Bone marrow aspirate smear
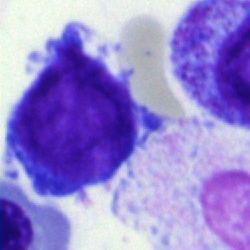
A pronormoblast.